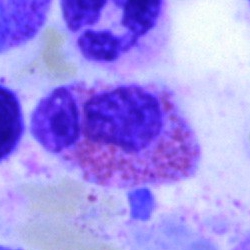

An eosinophil.